Peripheral blood film.
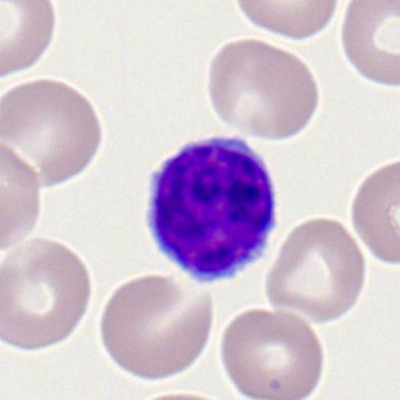
Specimen: peripheral blood smear.
Cell type: lymphocyte.